Bone marrow smear:
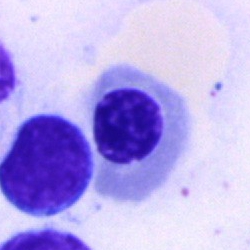
This is a normoblast.